Bone marrow smear; Pappenheim-stained — 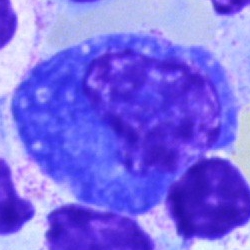

Normoblast.